Bone marrow aspirate smear. 250×250 px — 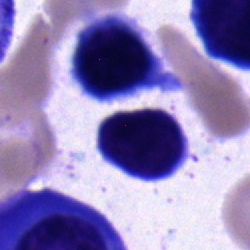
A lymphocyte.